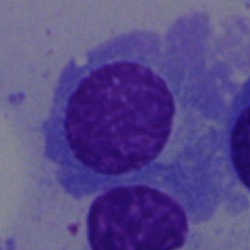

Q: What cell is this?
A: This is a plasmacyte.